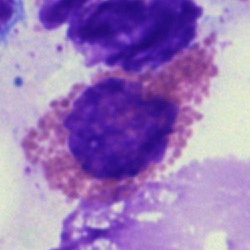
An eosinophil on a bone marrow smear.